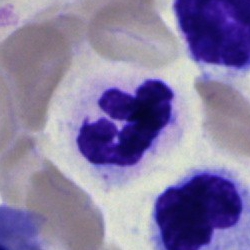

The cell shown is a neutrophil (segmented).